Image size 250×250; bone marrow smear; brightfield, 40× oil-immersion objective:
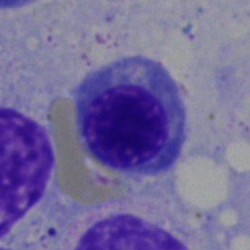 Q: Identify the cell.
A: This is a normoblast.